Bone marrow smear — 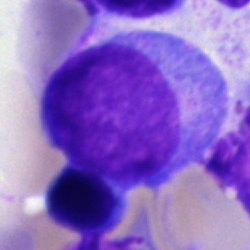 Impression — blast.